Bone marrow smear: 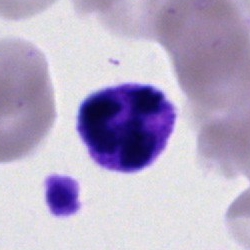
The cell type is polymorphonuclear neutrophil.